Bone marrow smear — 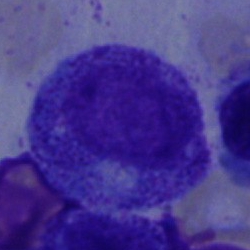

{"cell_type": "progranulocyte"}